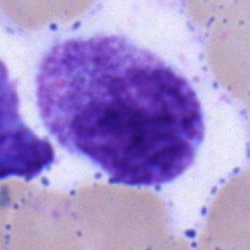

Showing a monocyte.